Bone marrow aspirate smear
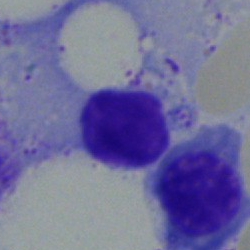

Morphology — lymphocyte.